MGG-stained · bone marrow smear · 40× objective, oil immersion
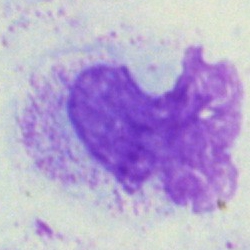 The classification is artifact.